Brightfield, 40× oil-immersion objective. Bone marrow aspirate smear.
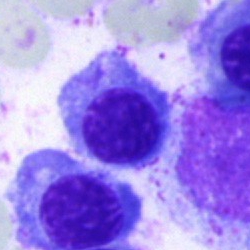The cell type is erythroblast.